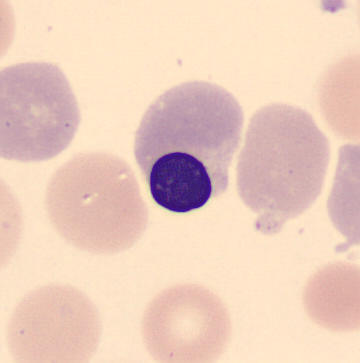 Morphology consistent with a normoblast.
Peripheral blood film. May Grünwald-Giemsa stain.